Bone marrow smear:
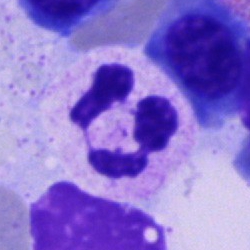 Showing a neutrophil (segmented).